Peripheral blood film; 400×400 px; cell of interest centered in the field.
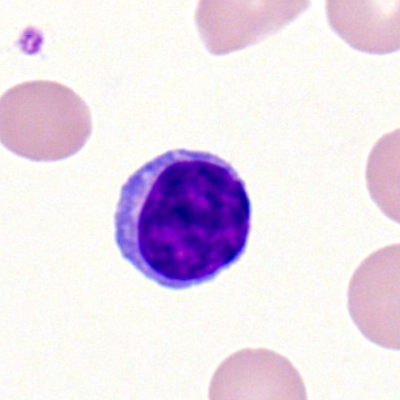
Impression → typical lymphocyte.